Bone marrow aspirate smear:
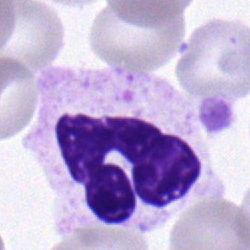 A polymorphonuclear neutrophil.